Bone marrow aspirate smear:
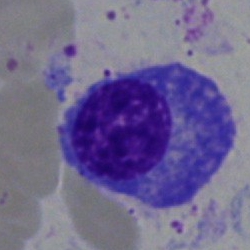 Cell = plasma cell.